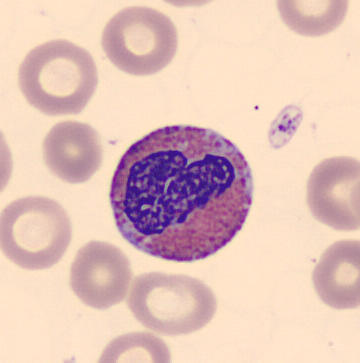

Peripheral blood film. Classification = eosinophilic granulocyte.